Bone marrow aspirate smear. 250×250. Field centered on one cell
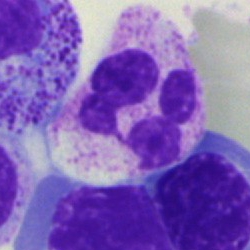
Q: What is shown here?
A: This is a polymorphonuclear neutrophil.